Bone marrow aspirate smear — 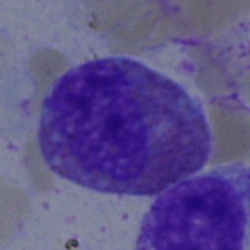

Q: Which cell type is shown here?
A: This is an eosinophilic granulocyte.